Peripheral blood smear. Romanowsky-type stain: 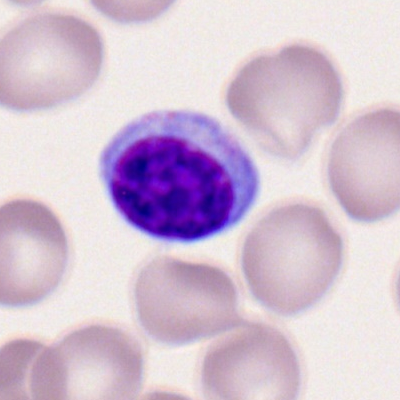 Typical lymphocyte.